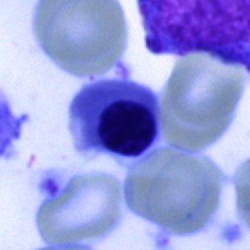The cell shown is a normoblast.